Brightfield microscopy, 40× oil immersion. Bone marrow smear. 250×250 — 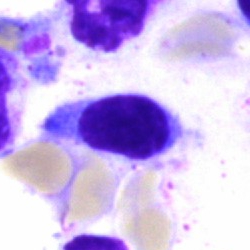 Impression → lymphocyte.